Bone marrow smear.
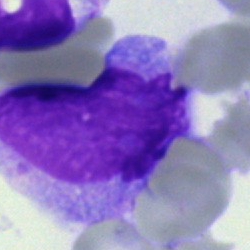

This is a blast cell.